Cell of interest centered in the field · bone marrow aspirate smear · 250×250 px
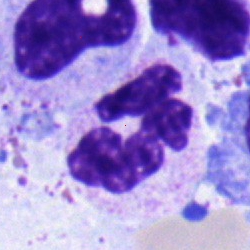

Q: Identify the cell.
A: Plasmacyte.